Bone marrow aspirate smear · May-Grünwald-Giemsa stain: 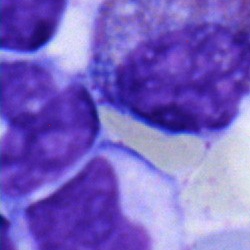Monocyte.